Bone marrow smear
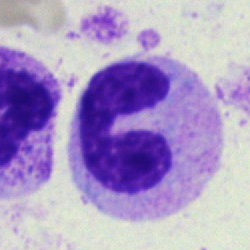 Showing a stab cell.